Bone marrow aspirate smear:
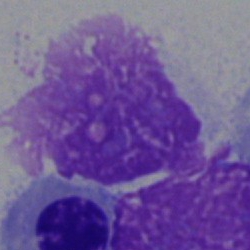Q: What is shown here?
A: An artefact.